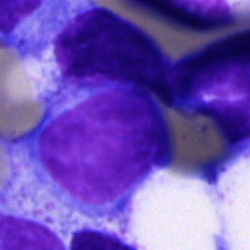
Classification = blast.